May-Grünwald-Giemsa stain. Bone marrow aspirate smear. 250×250:
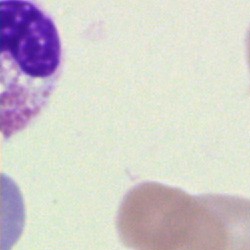Cell — unidentifiable cell.